Single-cell crop; peripheral blood film.
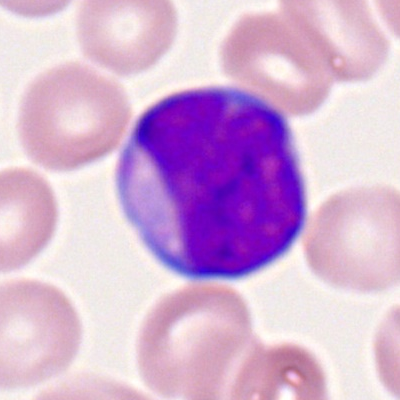

Morphology → myeloblast.